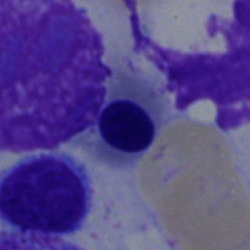 The classification is normoblast.